250 by 250 pixels; bone marrow smear — 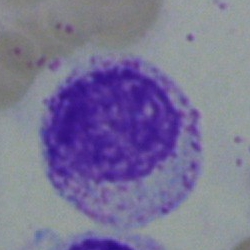 Q: Identify the cell.
A: A myelocyte.